Bone marrow smear; MGG-stained:
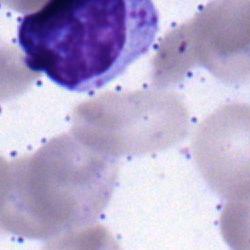

Morphological class — lymphocyte.